Bone marrow smear. 250×250. Cropped around one cell: 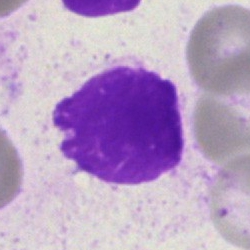

Morphology consistent with an artifact.